Peripheral blood film. Romanowsky-stained. Cell of interest centered in the field — 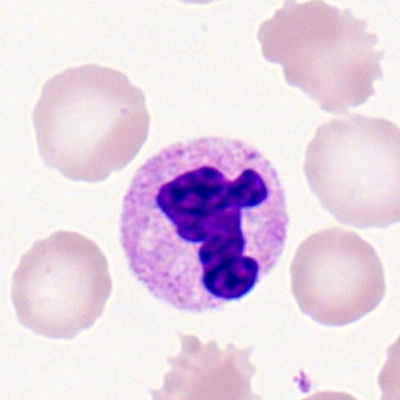This is a segmented neutrophil.